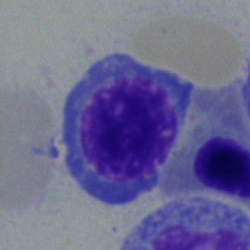

Cell = nucleated red cell.